Bone marrow smear
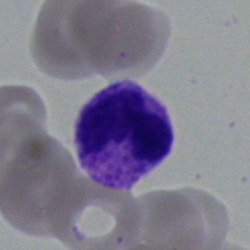Showing a polymorphonuclear neutrophil.